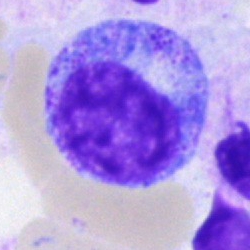
{"cell_type": "progranulocyte"}